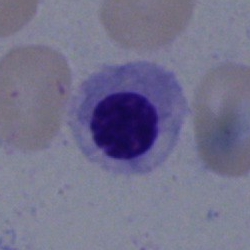 Specimen: bone marrow aspirate smear.
Morphological class: normoblast.